Pappenheim-stained · cropped around one cell · bone marrow aspirate smear.
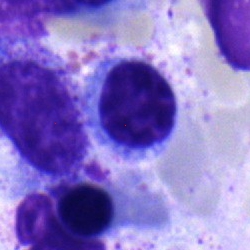Q: What type of cell is this?
A: Lymphocyte.